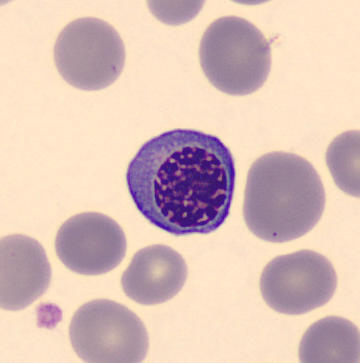
{"cell_type": "nucleated red blood cell", "lineage": "erythroid"}

Acquisition: Peripheral blood film · May Grünwald-Giemsa stain.